Peripheral blood smear:
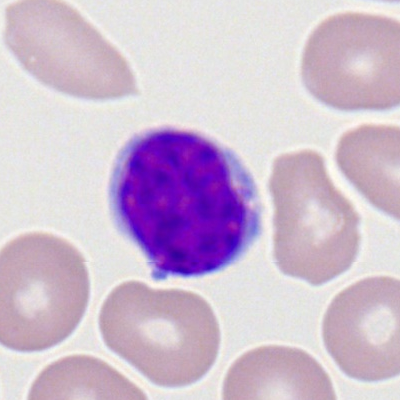
The cell shown is a typical lymphocyte.